Bone marrow aspirate smear.
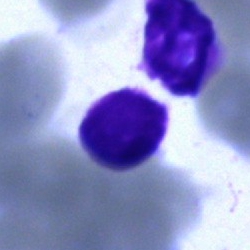Artifact.